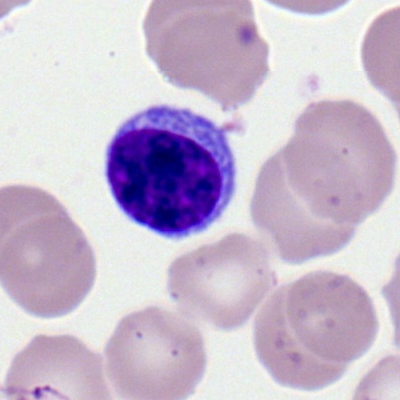 Morphology consistent with a typical lymphocyte.